Peripheral blood film.
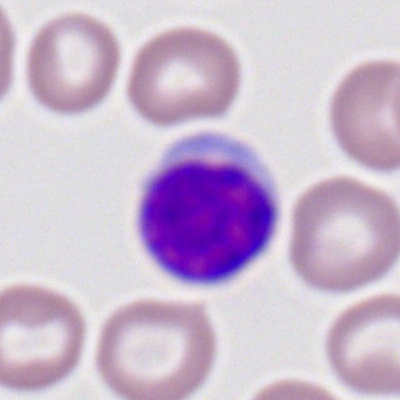

Showing a lymphocyte.